Bone marrow smear.
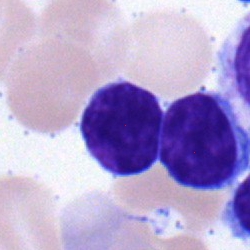
Morphology — lymphocyte.